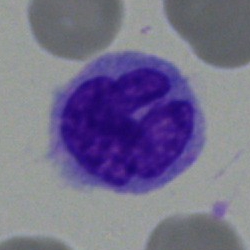Morphological class: monocyte.